Peripheral blood film · May Grünwald-Giemsa stain.
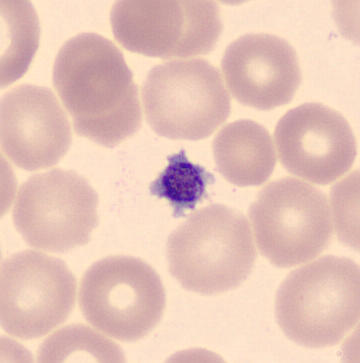

Specimen: peripheral blood smear.
Morphological class: platelet (thrombocyte).